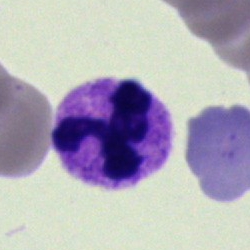Cell: neutrophil (segmented).